Bone marrow aspirate smear:
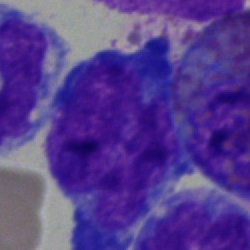This is a blast.